Bone marrow smear · cell of interest centered in the field.
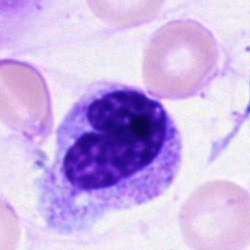 Q: Identify the cell.
A: This is a metamyelocyte.